Bone marrow smear — 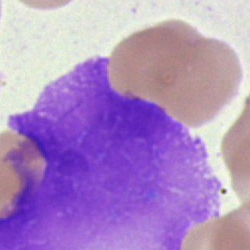 Morphology → artifact.